Bone marrow aspirate smear · 250×250.
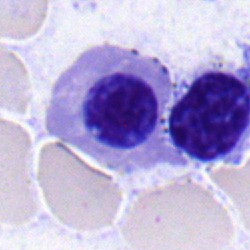 Morphology — normoblast.